Bone marrow aspirate smear — 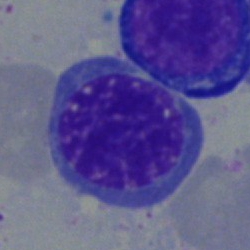A nucleated red cell.